Bone marrow aspirate smear.
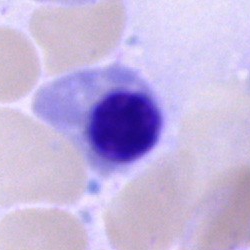 The cell shown is an erythroblast.